Bone marrow smear
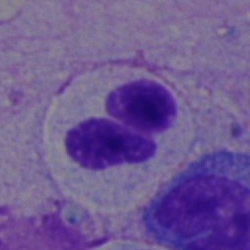
Q: What type of cell is this?
A: A neutrophil (segmented).